Bone marrow smear:
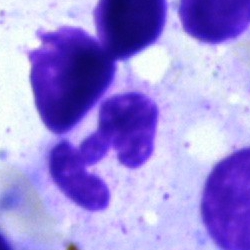

A neutrophil (segmented).